250 by 250 pixels; 40× objective, oil immersion; bone marrow aspirate smear.
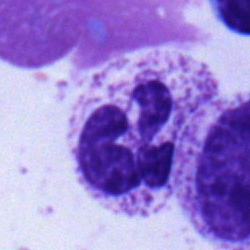

Cell at the center identified as a neutrophil (segmented).